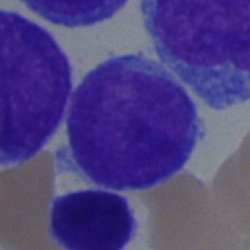Q: Which cell type is shown here?
A: A blast.